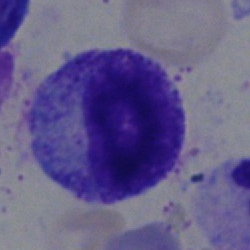

Morphological class = progranulocyte.